Field centered on one cell · peripheral blood smear: 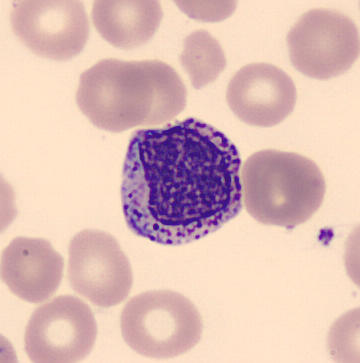
Cell type: myelocyte.